MGG-stained. Bone marrow aspirate smear
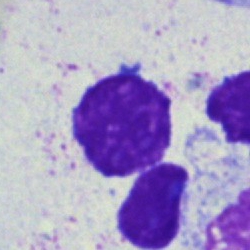Classification = artefact.